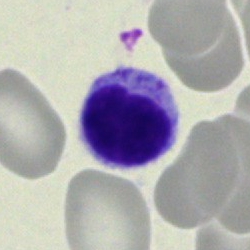 A lymphocyte.